Bone marrow smear.
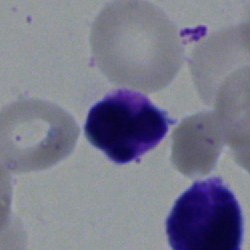
{"cell_type": "polymorphonuclear neutrophil", "lineage": "myeloid"}